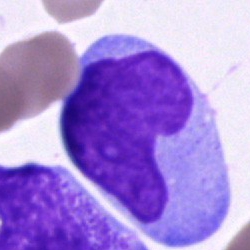

The cell type is unidentifiable cell.